Bone marrow aspirate smear.
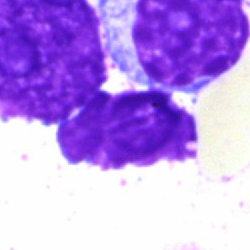

The morphological class is artifact.